Peripheral blood film:
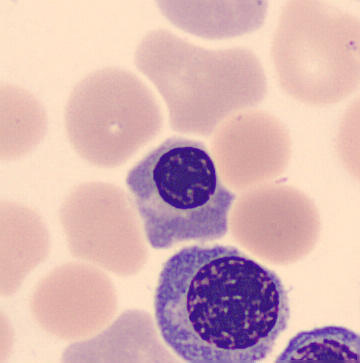Classification: normoblast.